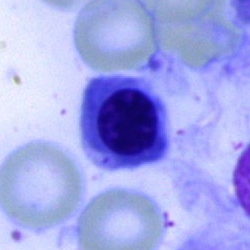Showing a nucleated red cell.